Bone marrow smear:
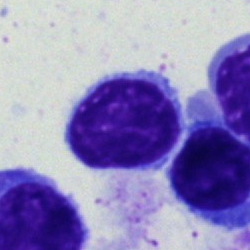 Morphology consistent with a lymphocyte.